Bone marrow aspirate smear:
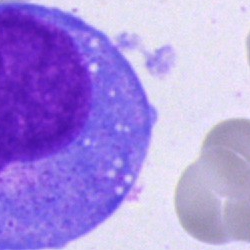

Cell — blast cell.